Bone marrow aspirate smear; 40× oil immersion; MGG-stained — 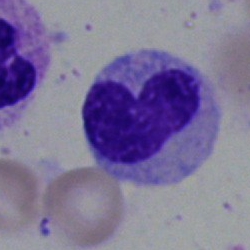 Metamyelocyte.